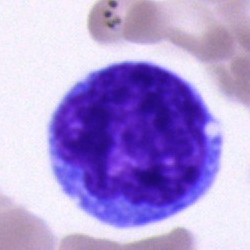
Cell = blast.